Bone marrow smear.
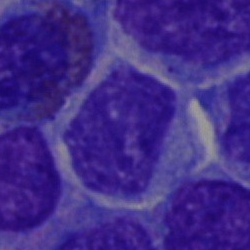Q: What type of cell is this?
A: A blast.